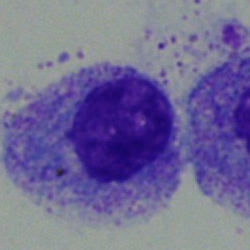
Q: Which cell type is shown here?
A: This is a myelocyte.